Bone marrow smear; 40× objective, oil immersion:
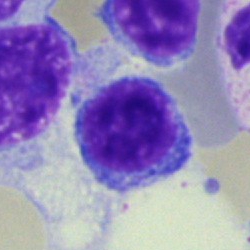
Q: Identify the cell.
A: This is a lymphocyte.